Bone marrow aspirate smear — 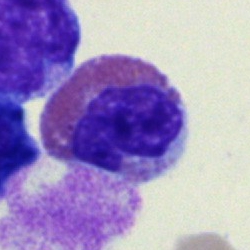Showing an eosinophil.